Bone marrow smear; MGG-stained:
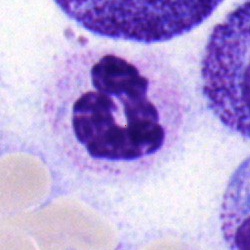

Q: Which cell type is shown here?
A: Neutrophil (band).